Peripheral blood smear. 400×400. Romanowsky-type stain
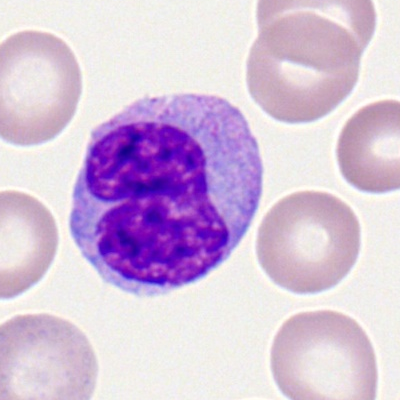
The cell shown is a monocyte.